250×250 px. Bone marrow aspirate smear — 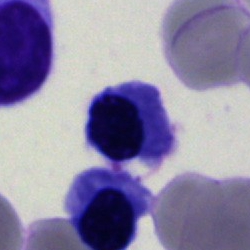

The morphological class is nucleated red cell.